Bone marrow smear. 40× oil immersion.
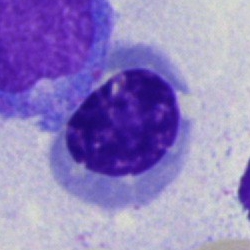Cell type: nucleated red cell.